Bone marrow aspirate smear; 40× objective, oil immersion; cell of interest centered in the field:
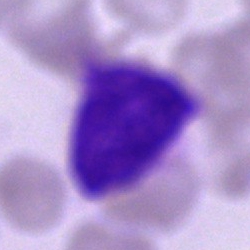 Morphology consistent with an artefact.